MGG-stained. Bone marrow aspirate smear: 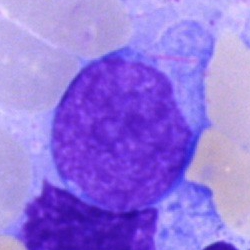
A blast cell.